Bone marrow aspirate smear; 40× oil immersion; 250 by 250 pixels: 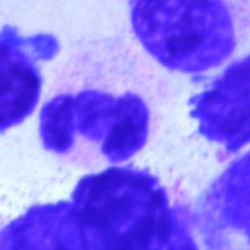Morphology — segmented neutrophil.